Bone marrow smear: 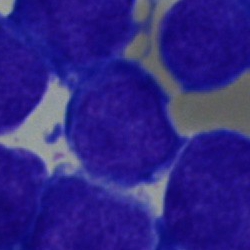 This is a blast cell.